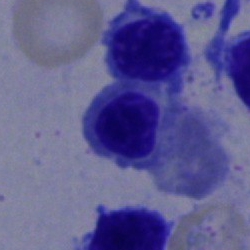 Morphological class = erythroblast.